Bone marrow aspirate smear.
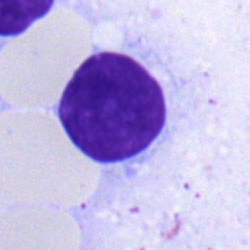Specimen: bone marrow aspirate smear.
Cell: lymphocyte.